Bone marrow smear; 250 by 250 pixels — 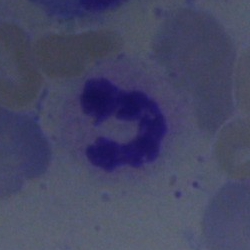
Specimen: bone marrow smear.
Classification: polymorphonuclear neutrophil.
Lineage: myeloid.